Bone marrow aspirate smear:
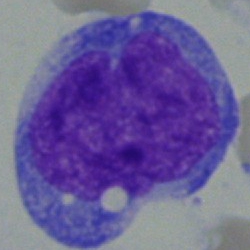

Blast cell.